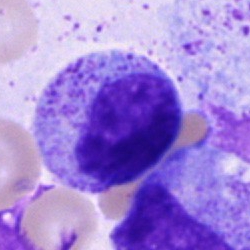 Morphology → segmented neutrophil.